Bone marrow smear — 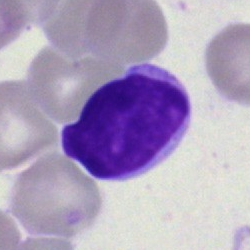

Lymphocyte.